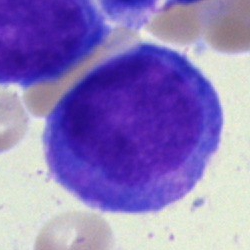
Q: Identify the cell.
A: It is a blast.